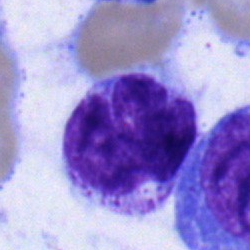 {"cell_type": "monocyte", "lineage": "myeloid"}